Image size 250×250; field centered on one cell; bone marrow aspirate smear
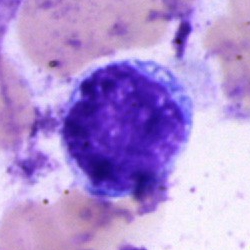Q: Identify the cell.
A: This is a blast.